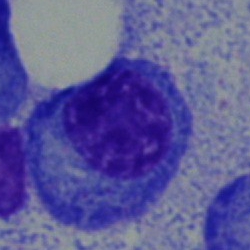
Morphology consistent with a plasmacyte.